Bone marrow smear:
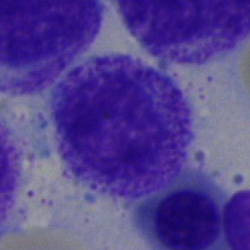
Cell = myelocyte.